Bone marrow aspirate smear: 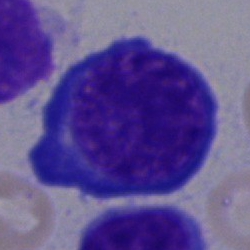 The morphological class is erythroblast.